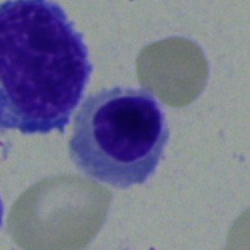A nucleated red blood cell on a bone marrow smear.